Bone marrow smear. Cropped around one cell: 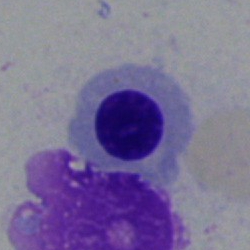Q: What type of cell is this?
A: A nucleated red blood cell.